Bone marrow aspirate smear — 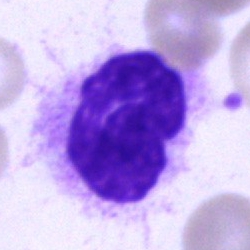

Morphology consistent with an artifact.